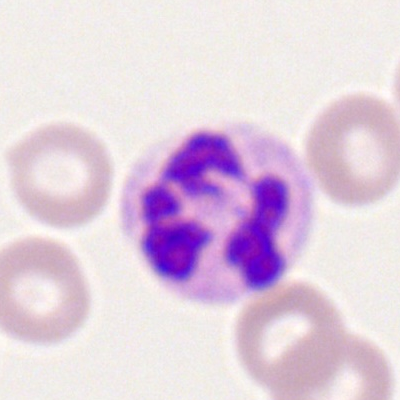

Single-cell crop from a peripheral blood smear: polymorphonuclear neutrophil.